Bone marrow aspirate smear: 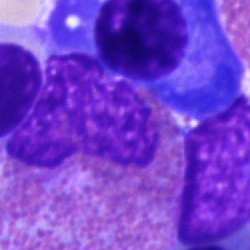

Q: Which cell type is shown here?
A: An eosinophilic granulocyte.